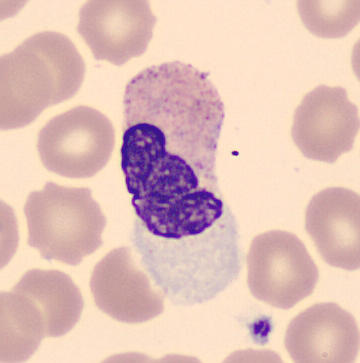
Q: Which cell type is shown here?
A: Segmented neutrophil.